Single-cell crop · bone marrow smear — 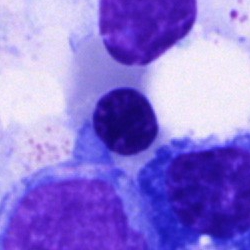
A nucleated red blood cell.